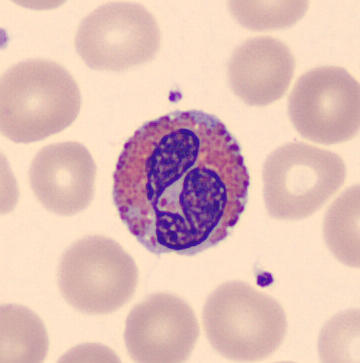 Acquisition: Peripheral blood smear · CellaVision DM96 digital cell image. Cell type: eosinophil.